Bone marrow smear:
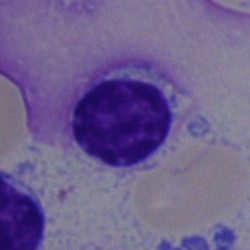Classification — lymphocyte.